MGG-stained. Bone marrow aspirate smear. Field centered on one cell:
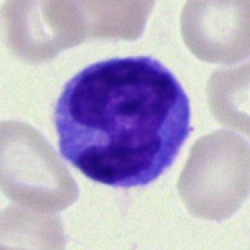 Impression → monocyte.